Cropped around one cell · bone marrow aspirate smear — 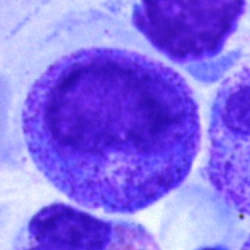 Cell type — promyelocyte.